Bone marrow aspirate smear · May-Grünwald-Giemsa stain.
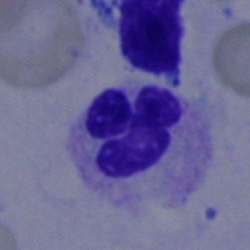
The classification is polymorphonuclear neutrophil.